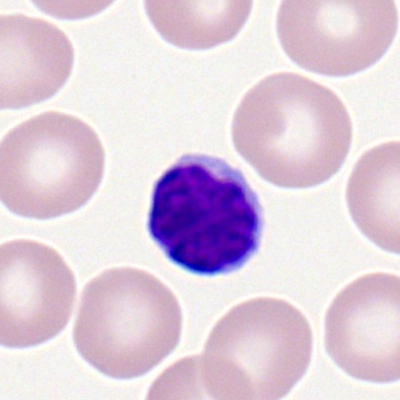
Single-cell crop from a peripheral blood smear: lymphocyte.